Bone marrow aspirate smear; cell of interest centered in the field; 250 by 250 pixels:
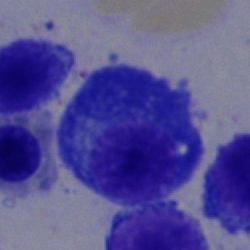Showing a plasma cell.